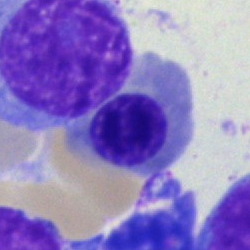

Classification: nucleated red blood cell.